Bone marrow smear. 250×250.
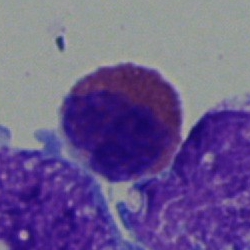 Showing an eosinophil.